Bone marrow aspirate smear
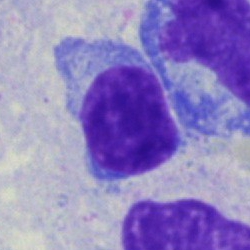The cell shown is a lymphocyte.